Cell of interest centered in the field. Bone marrow smear:
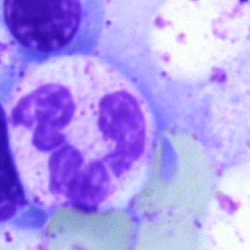 Specimen: bone marrow smear.
Morphological class: segmented neutrophil.
Lineage: myeloid.